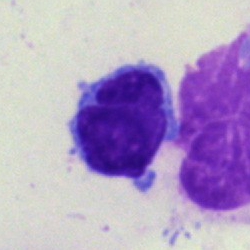The cell is lymphocyte.